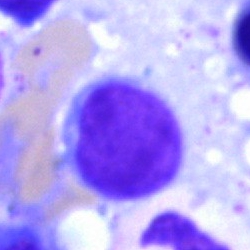

Q: Which cell type is shown here?
A: It is a lymphocyte.